Bone marrow smear: 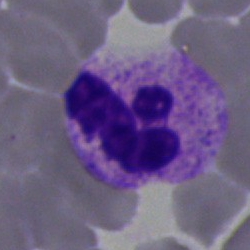

Cell type — polymorphonuclear neutrophil.